Bone marrow aspirate smear — 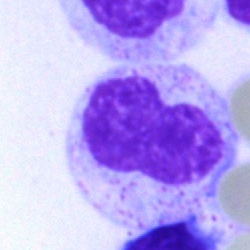
The cell shown is a metamyelocyte.